Pappenheim-stained. Bone marrow smear. Single-cell crop:
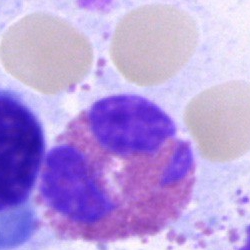Morphology — eosinophil.